Bone marrow smear. Field centered on one cell
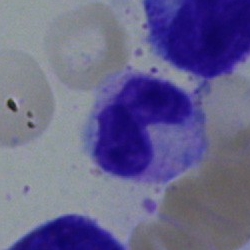

Cell at the center identified as a band neutrophil.